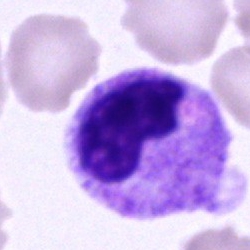 Q: What is the morphological classification of this cell?
A: This is a polymorphonuclear neutrophil.